MGG-stained; 40× objective, oil immersion; bone marrow smear.
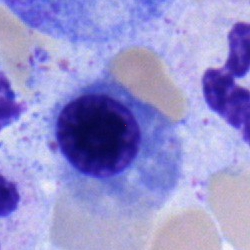 The classification is nucleated red cell.